Single-cell crop. Bone marrow smear:
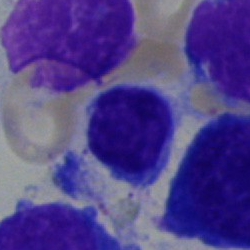

Morphological class — lymphocyte.